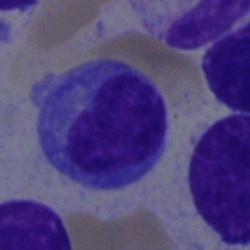

Q: What is the morphological classification of this cell?
A: Plasmacyte.